Image size 250×250. Bone marrow aspirate smear — 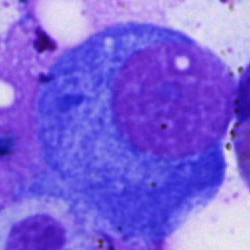 Q: What type of cell is this?
A: This is a plasma cell.